Bone marrow smear.
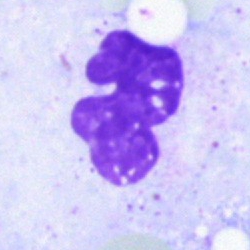 Morphology consistent with a neutrophil (segmented).